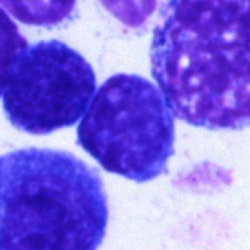
The morphological class is lymphocyte.